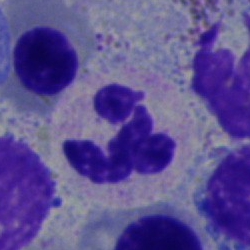Specimen: bone marrow smear.
Classification: segmented neutrophil.